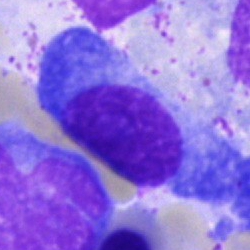
Classification — plasmacyte.